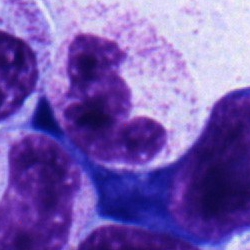Cell: segmented neutrophil.